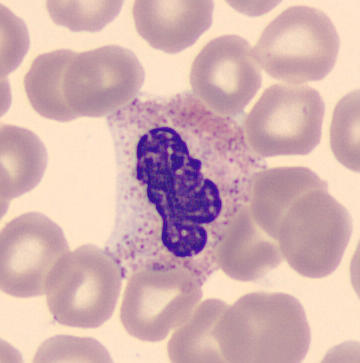
The classification is segmented neutrophil.